Cropped around one cell · 360×363 px · peripheral blood film
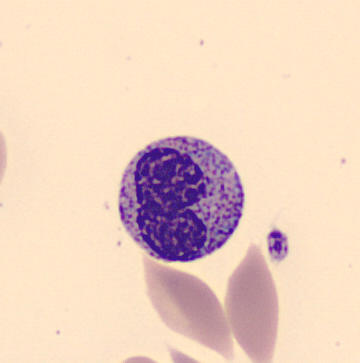Q: What is shown here?
A: This is a metamyelocyte.